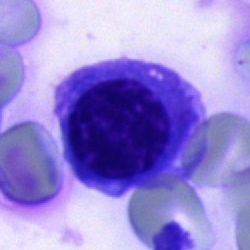Specimen: bone marrow aspirate smear.
Cell type: normoblast.